MGG-stained; bone marrow aspirate smear; 40× oil immersion
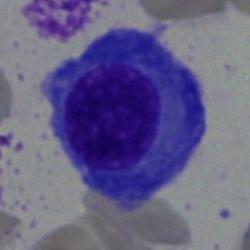 Showing a plasmacyte.